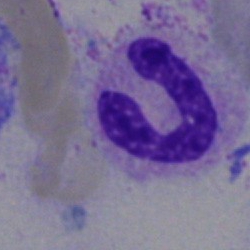
Specimen: bone marrow smear.
Classification: neutrophil (segmented).
Lineage: myeloid.